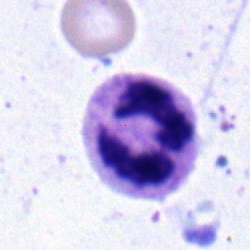Cell: neutrophil (segmented).